Bone marrow aspirate smear: 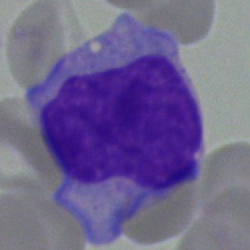

This is a blast.